Bone marrow aspirate smear
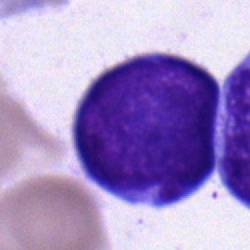
Cell = blast.